250 by 250 pixels · bone marrow aspirate smear: 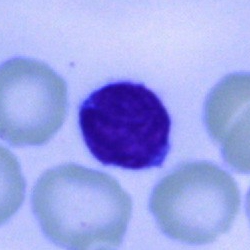 The cell shown is a lymphocyte.